Bone marrow smear; 40× oil immersion:
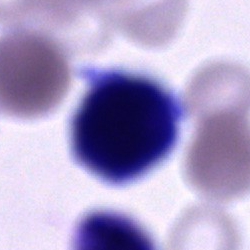
Cell: unidentifiable cell.